Peripheral blood smear; 100× oil immersion, 14.14 px/µm — 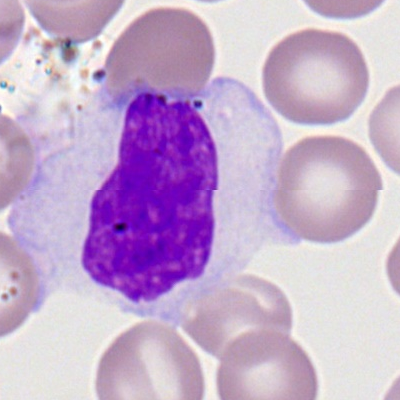

Impression → typical lymphocyte.